Bone marrow aspirate smear.
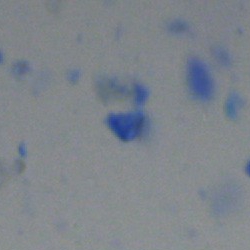 The cell is artefact.